May-Grünwald-Giemsa/Pappenheim stain. Bone marrow aspirate smear. Cell of interest centered in the field:
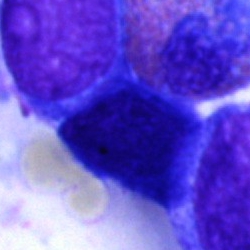
An artefact.